Bone marrow smear — 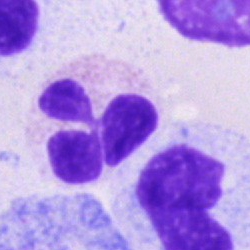Q: Which cell type is shown here?
A: This is a segmented neutrophil.